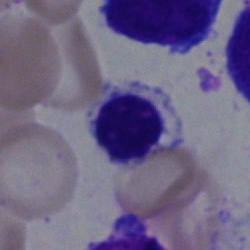 Cell — normoblast.